Bone marrow smear · brightfield, 40× oil-immersion objective
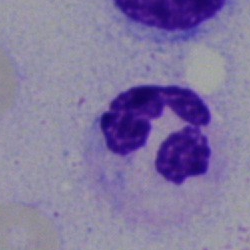 Showing a segmented neutrophil.